Field centered on one cell. Peripheral blood smear
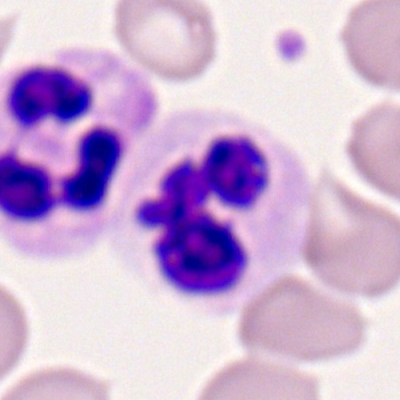
Showing a segmented neutrophil.